Bone marrow aspirate smear. 250×250 px — 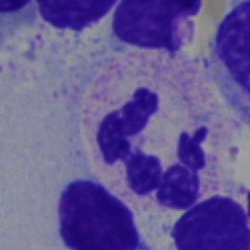 Cell type = segmented neutrophil.